Peripheral blood smear — 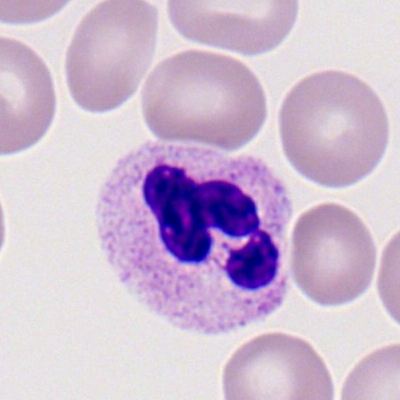

Q: Which cell type is shown here?
A: A neutrophil (segmented).